Bone marrow smear: 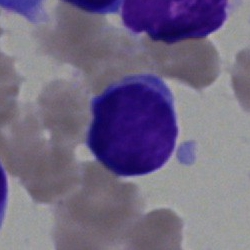The classification is lymphocyte.